Brightfield, 40× oil-immersion objective; field centered on one cell; bone marrow aspirate smear:
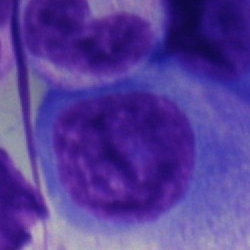

Specimen: bone marrow smear.
Cell type: plasmacyte.
Lineage: lymphoid.